Bone marrow smear: 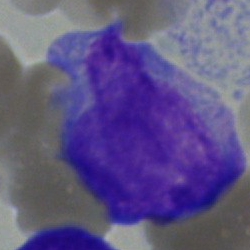The cell shown is a blast.